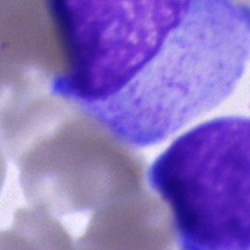An unidentifiable cell.